Bone marrow smear
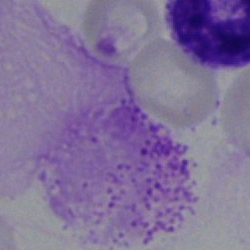
Morphology → artifact.